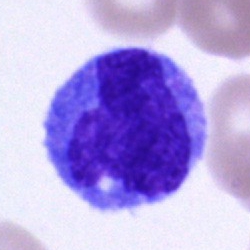 Q: What is shown here?
A: This is a monocyte.